Bone marrow aspirate smear — 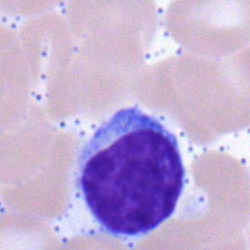 {"cell_type": "lymphocyte", "lineage": "lymphoid"}